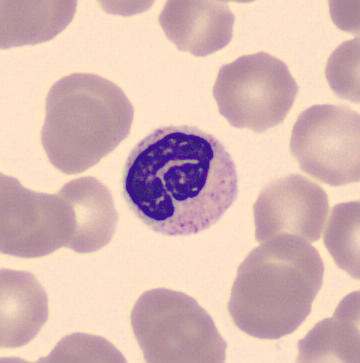Morphology consistent with a band-form neutrophil. Automated cell imaging (CellaVision DM96) · peripheral blood film.